Bone marrow smear
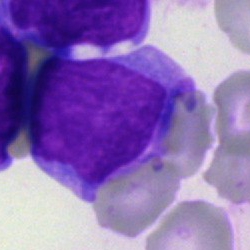Morphological class — blast.